Bone marrow smear · single-cell crop: 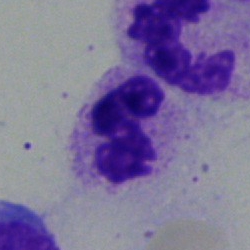Cell type: segmented neutrophil.